Bone marrow aspirate smear — 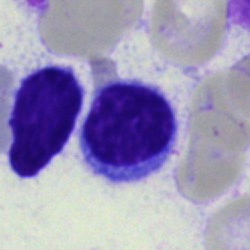 Morphology → lymphocyte.